Bone marrow smear:
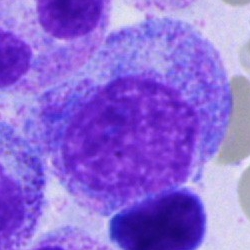Showing a promyelocyte.